Brightfield, 40× oil-immersion objective. Field centered on one cell. Bone marrow smear: 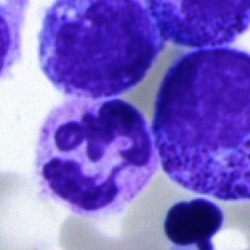

Q: Identify the cell.
A: It is a polymorphonuclear neutrophil.